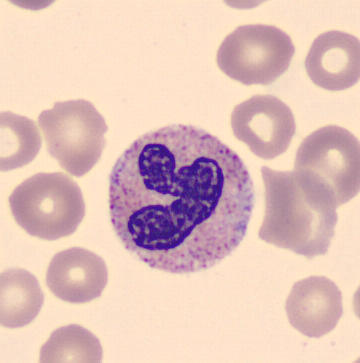

Cell of interest centered in the field.
Specimen: peripheral blood film.
Cell type: band-form neutrophil.
Lineage: myeloid.